Bone marrow smear; image size 250×250; cell of interest centered in the field.
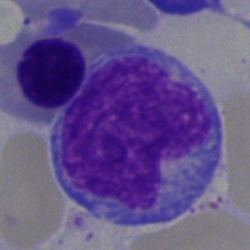
Cell — monocyte.